250 by 250 pixels · bone marrow smear.
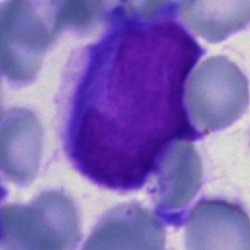 Impression → blast.